Bone marrow smear · 250×250 px.
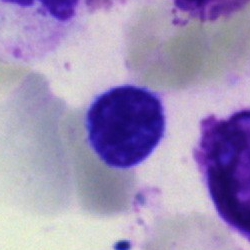Cell: lymphocyte.